Peripheral blood smear.
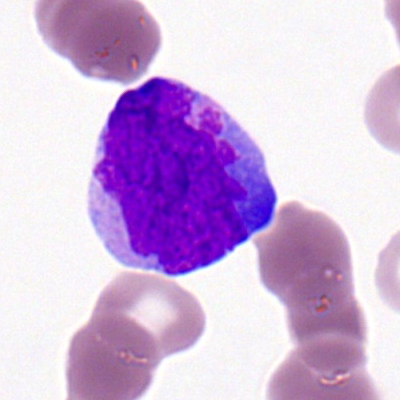
Cell — myeloblast.